40× oil immersion. 250 by 250 pixels. Bone marrow smear
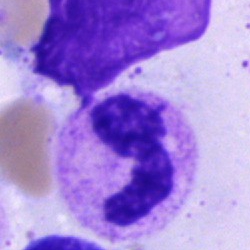
Specimen: bone marrow aspirate smear.
Cell: neutrophil (segmented).
Lineage: myeloid.